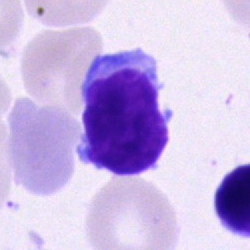 The cell shown is a lymphocyte.